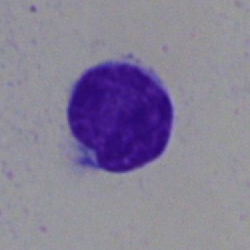 Morphology — lymphocyte.